Bone marrow aspirate smear:
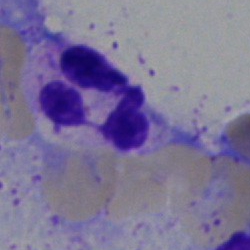
Segmented neutrophil.